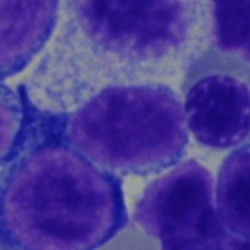
Impression → lymphocyte.